Bone marrow aspirate smear. 40× oil immersion: 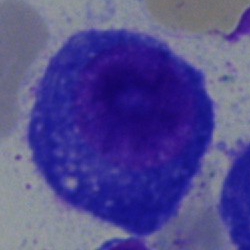
Morphology → plasmacyte.